Bone marrow aspirate smear. Cropped around one cell. May-Grünwald-Giemsa/Pappenheim stain — 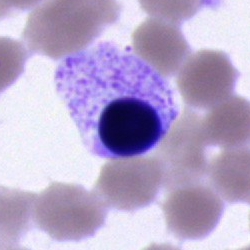

{"cell_type": "artefact"}